Bone marrow smear · 40× oil immersion — 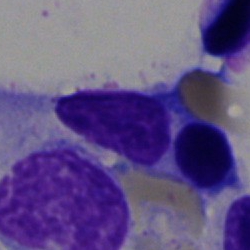

Cell at the center identified as a lymphocyte.